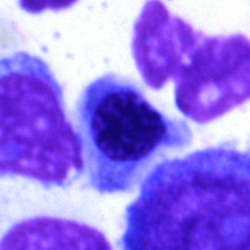The cell shown is a normoblast.